Bone marrow smear. May-Grünwald-Giemsa stain. 40× objective, oil immersion:
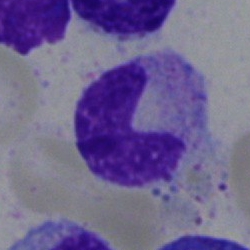
Q: What type of cell is this?
A: A band-form neutrophil.